Bone marrow smear; brightfield microscopy, 40× oil immersion; single-cell crop — 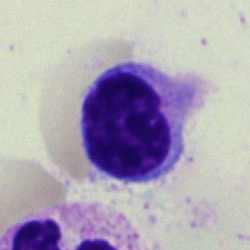

Cell at the center identified as a lymphocyte.